Peripheral blood smear
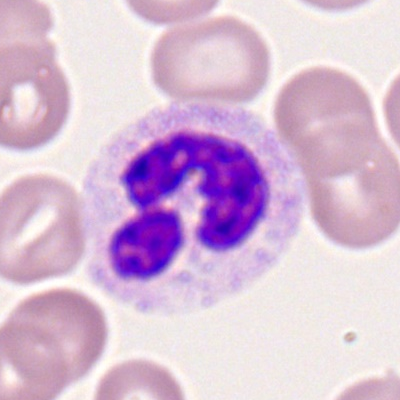

Morphological class — polymorphonuclear neutrophil.